Bone marrow smear — 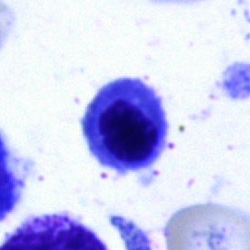

Morphology consistent with a polymorphonuclear neutrophil.